Bone marrow smear — 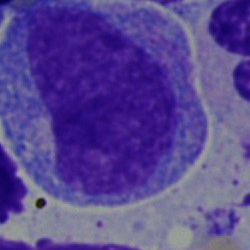Cell: promyelocyte.